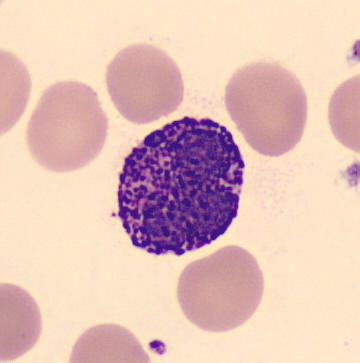May-Grünwald-Giemsa-stained · peripheral blood film.

Classification — basophilic granulocyte.